Bone marrow aspirate smear.
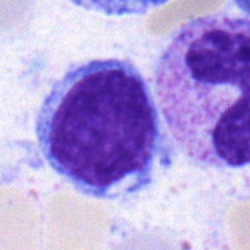
The cell shown is a lymphocyte.